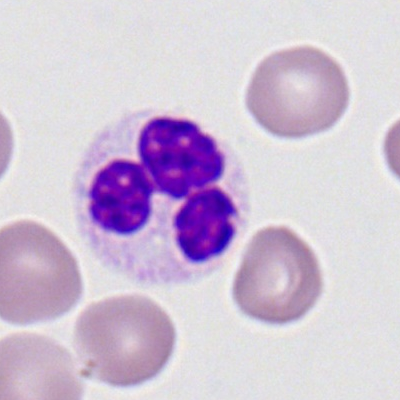
Cell type: neutrophil (segmented).